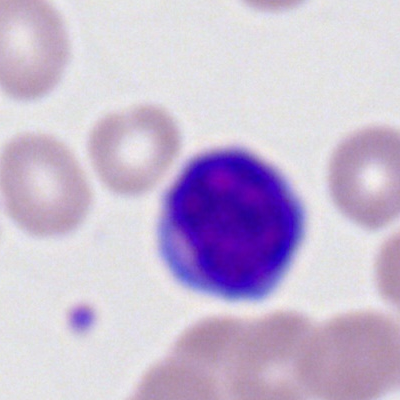
{"cell_type": "lymphocyte", "lineage": "lymphoid"}